40× oil immersion · field centered on one cell · bone marrow aspirate smear.
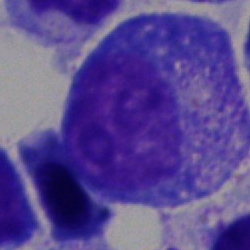 Specimen: bone marrow smear.
Morphological class: promyelocyte.
Lineage: myeloid.